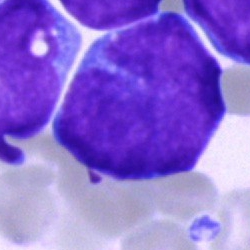
Morphology consistent with a blast cell.